Bone marrow smear
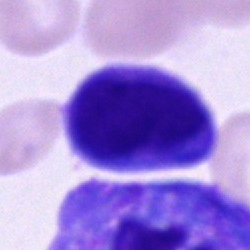 Unidentifiable cell.